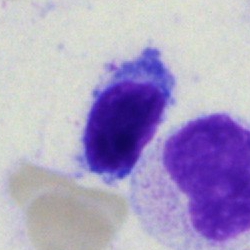Impression → lymphocyte.